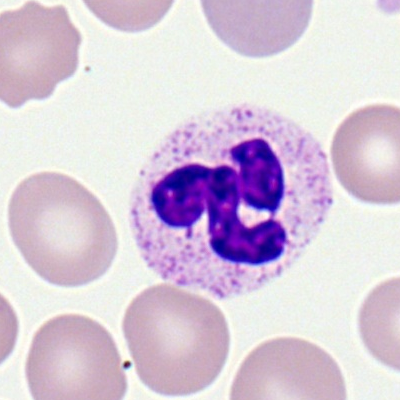 Cell at the center identified as a neutrophil (segmented).